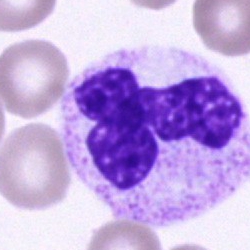 The cell type is segmented neutrophil.